Bone marrow aspirate smear
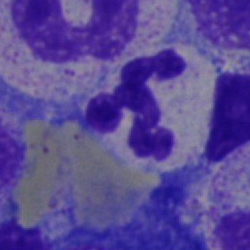 Cell at the center identified as a segmented neutrophil.